Bone marrow smear: 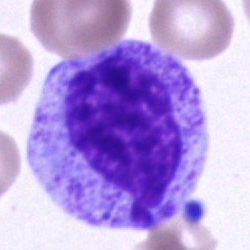
Morphology consistent with a progranulocyte.